Bone marrow aspirate smear — 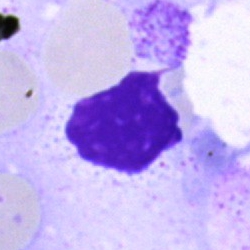

Q: What is shown here?
A: It is an artifact.